Pappenheim-stained · bone marrow aspirate smear: 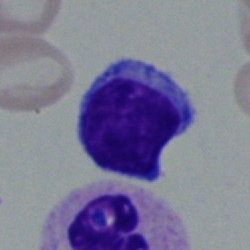

Showing a lymphocyte.